Bone marrow smear — 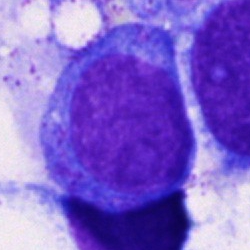

A blast cell.